Pappenheim-stained. Cropped around one cell. Bone marrow aspirate smear — 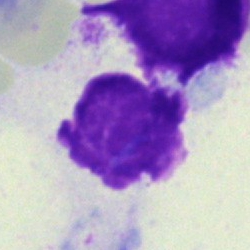Morphology — artifact.